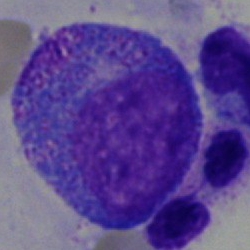Impression → promyelocyte.